Bone marrow smear:
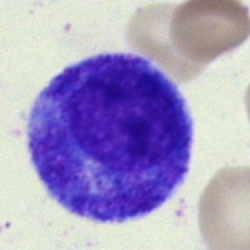

Morphological class — promyelocyte.